Bone marrow smear · single-cell crop · MGG-stained: 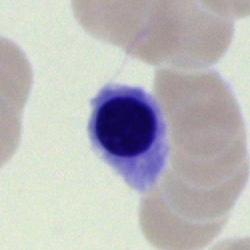
This is a nucleated red cell.